Bone marrow smear. 250×250 px. Brightfield, 40× oil-immersion objective: 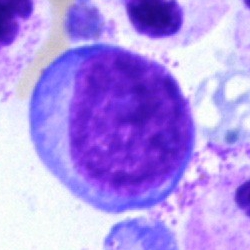

Impression → blast.